May-Grünwald-Giemsa/Pappenheim stain; bone marrow smear.
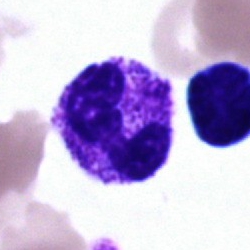 Impression → segmented neutrophil.